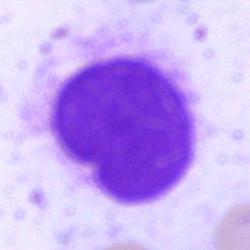 Morphology → artefact.